Bone marrow smear: 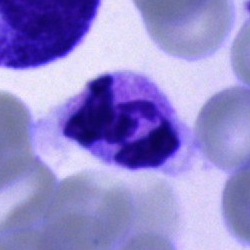Polymorphonuclear neutrophil.